Bone marrow aspirate smear:
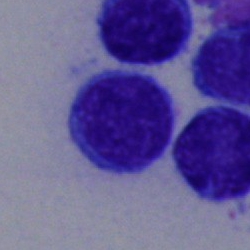

Cell = lymphocyte.